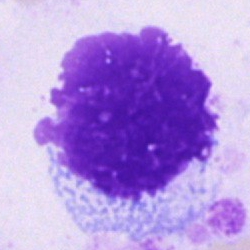
Impression — artifact.